Bone marrow aspirate smear: 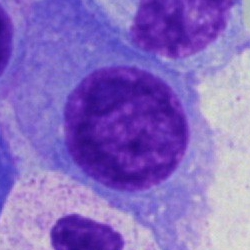Morphology → plasma cell.